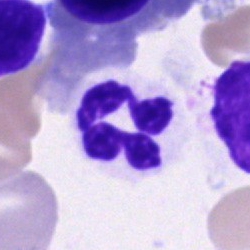

Morphology — polymorphonuclear neutrophil.